Bone marrow aspirate smear — 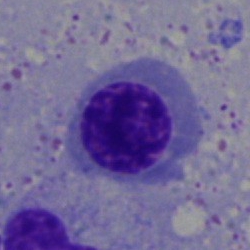Cell — normoblast.